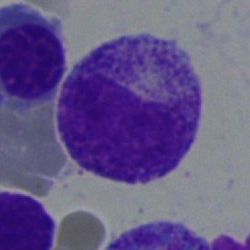Morphology consistent with a myelocyte.